Bone marrow smear:
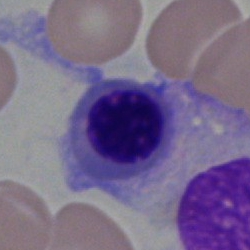Q: What cell is this?
A: Nucleated red cell.